Cell of interest centered in the field. Bone marrow smear. 40× oil immersion:
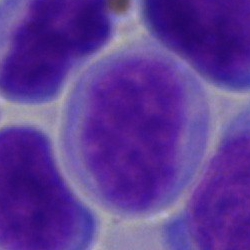
Morphological class — blast.